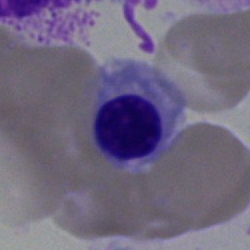 Specimen: bone marrow smear.
Classification: nucleated red blood cell.
Lineage: erythroid.